Bone marrow aspirate smear
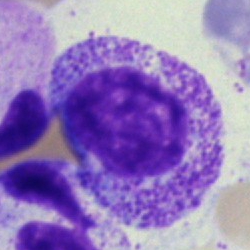 Cell = myelocyte.